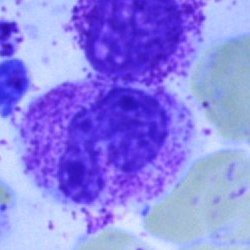Q: Which cell type is shown here?
A: A neutrophil (segmented).